Bone marrow smear
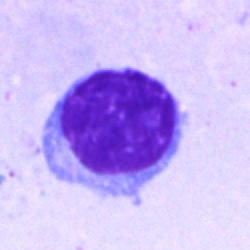 Specimen: bone marrow smear.
Classification: lymphocyte.
Lineage: lymphoid.